Brightfield, 40× oil-immersion objective; single-cell crop; bone marrow aspirate smear
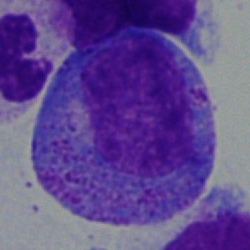Specimen: bone marrow aspirate smear.
Cell: promyelocyte.